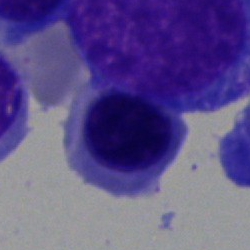 Morphological class = nucleated red blood cell.